250×250 px · bone marrow aspirate smear: 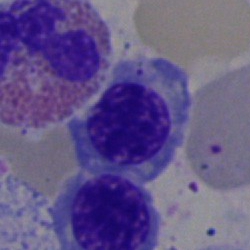Impression → erythroblast.